May-Grünwald-Giemsa/Pappenheim stain; bone marrow smear:
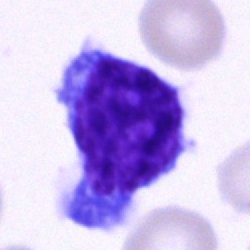

Morphology consistent with a lymphocyte.